Brightfield microscopy, 40× oil immersion · bone marrow aspirate smear · 250 by 250 pixels.
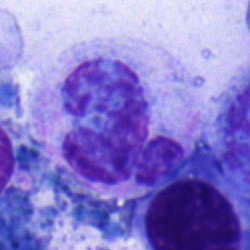 Band-form neutrophil.